Image size 250×250 · bone marrow aspirate smear:
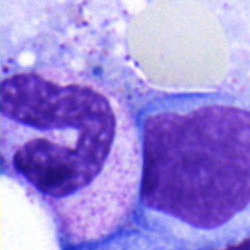

Impression — band-form neutrophil.